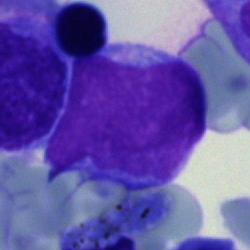
Morphology consistent with a blast.